Bone marrow aspirate smear. 250 by 250 pixels — 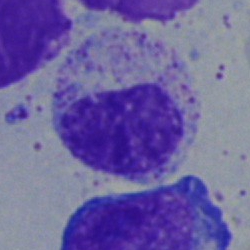Morphology consistent with a myelocyte.